Bone marrow smear: 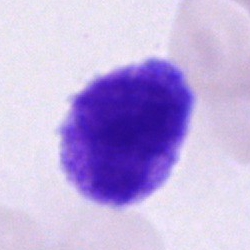 Morphology consistent with an unidentifiable cell.